40× oil immersion; bone marrow smear.
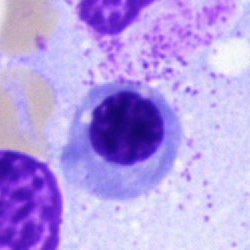 This is a normoblast.